Peripheral blood film: 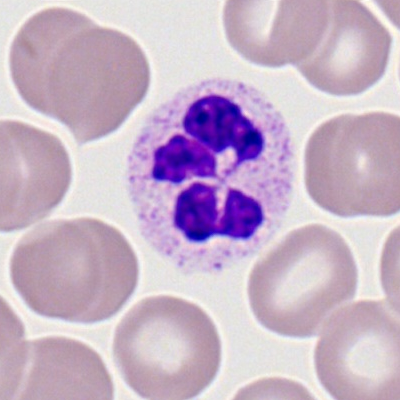

Showing a polymorphonuclear neutrophil.